Bone marrow aspirate smear — 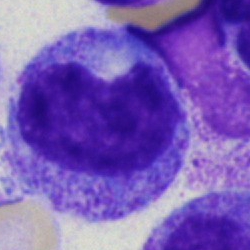
The cell is promyelocyte.